Brightfield microscopy, 40× oil immersion. Cropped around one cell. Bone marrow aspirate smear: 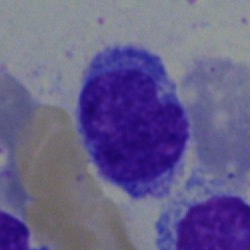 Cell type — lymphocyte.